Peripheral blood smear — 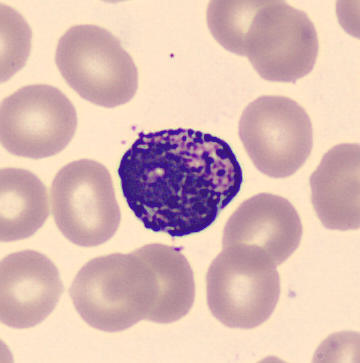 Cell = basophil.